Bone marrow smear:
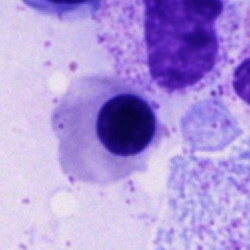

Specimen: bone marrow aspirate smear.
Classification: normoblast.
Lineage: erythroid.